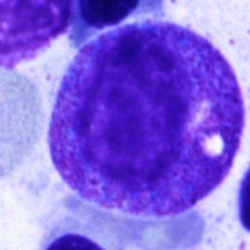
Specimen: bone marrow smear.
Morphological class: progranulocyte.
Lineage: myeloid.